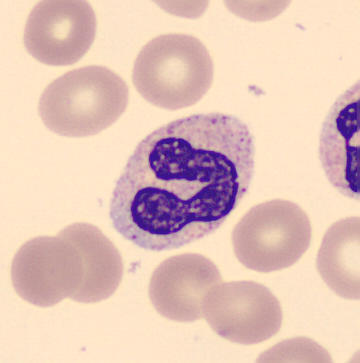
Preparation: Peripheral blood smear.
Cell = band neutrophil.